Bone marrow smear · MGG-stained:
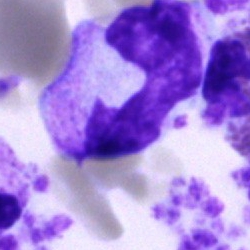 Morphology consistent with a neutrophil (band).